Bone marrow aspirate smear:
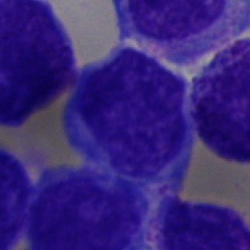Morphology — blast.